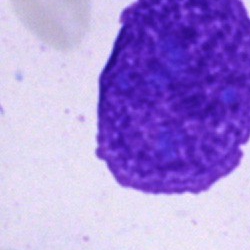Showing an artifact.